Bone marrow smear. 250×250:
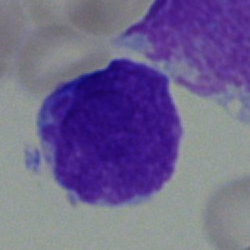
Showing a blast.